Bone marrow smear
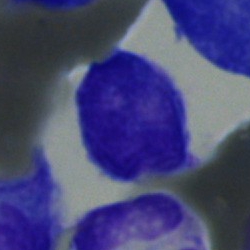
Cell type — blast.